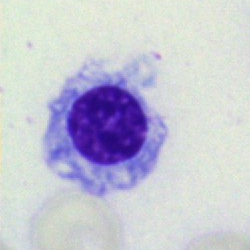Morphological class — nucleated red blood cell.